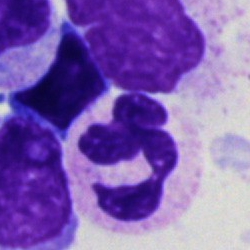A neutrophil (segmented) on a bone marrow smear.